Bone marrow aspirate smear: 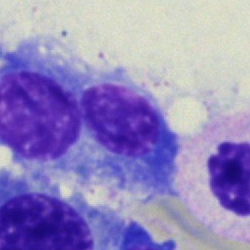

Morphological class: plasma cell.